Bone marrow smear:
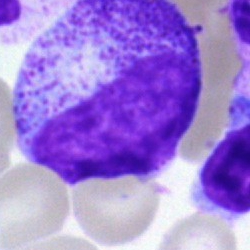
Impression — progranulocyte.